Bone marrow aspirate smear:
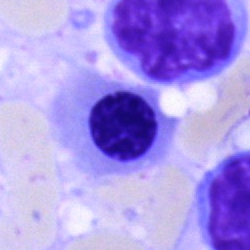Morphology consistent with a normoblast.